Bone marrow aspirate smear. Image size 250×250 — 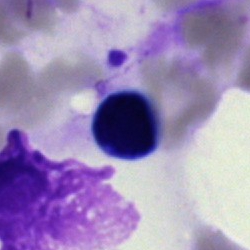 Specimen: bone marrow smear.
Cell: artefact.